Bone marrow aspirate smear:
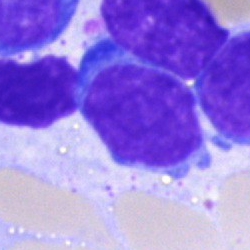Specimen: bone marrow smear.
Classification: lymphocyte.